Bone marrow aspirate smear:
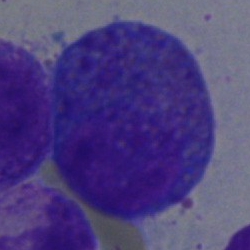Morphology consistent with an eosinophilic granulocyte.